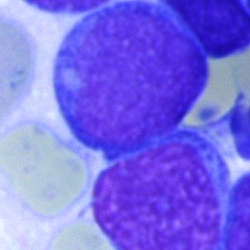 Cell = blast cell.